Peripheral blood film · Romanowsky-type stain · image size 400×400.
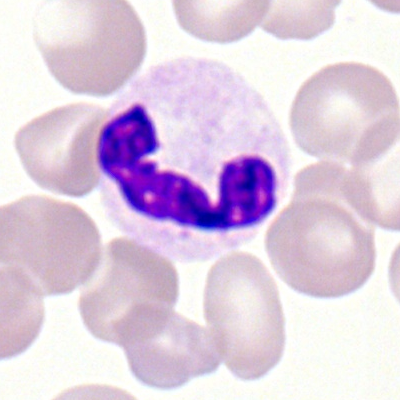Cell: polymorphonuclear neutrophil.